Peripheral blood smear.
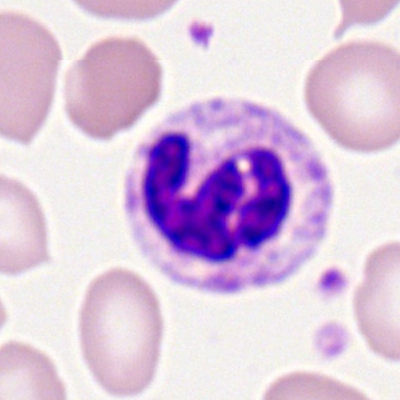Morphology consistent with a neutrophil (segmented).